Bone marrow aspirate smear:
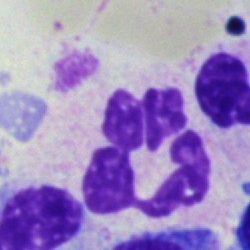 A segmented neutrophil.